Brightfield, 40× oil-immersion objective; bone marrow aspirate smear
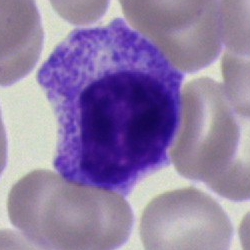
Cell — myelocyte.